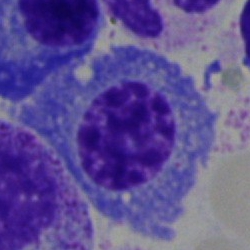

Morphological class = plasmacyte.